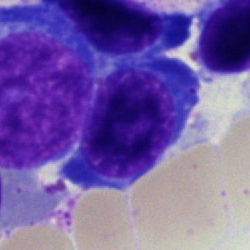

Cell: nucleated red blood cell.